Bone marrow aspirate smear. May-Grünwald-Giemsa stain. 40× objective, oil immersion.
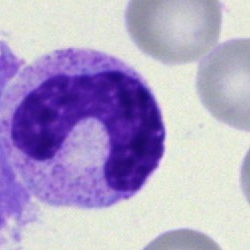Q: What cell is this?
A: A band neutrophil.